Peripheral blood film. May-Grünwald-Giemsa-stained:
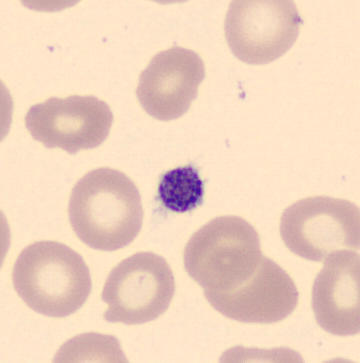
Showing a platelet.